Bone marrow aspirate smear · single-cell crop · May-Grünwald-Giemsa stain:
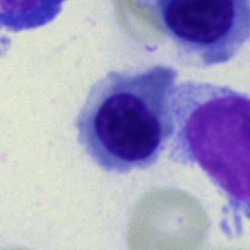 The cell is nucleated red blood cell.